May-Grünwald-Giemsa/Pappenheim stain. Bone marrow smear: 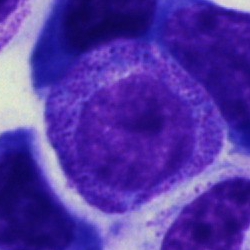The classification is progranulocyte.